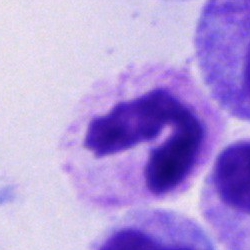Showing a segmented neutrophil.